Pappenheim-stained. Bone marrow smear:
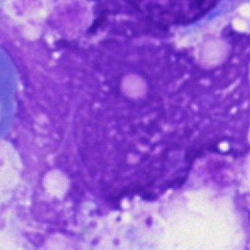
Specimen: bone marrow smear.
Morphological class: artifact.